Cropped around one cell · bone marrow smear: 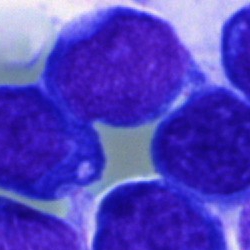Blast.